Bone marrow aspirate smear — 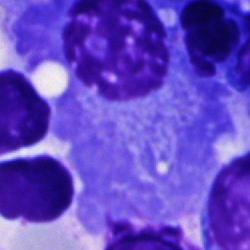 The cell shown is a plasmacyte.